Bone marrow aspirate smear; May-Grünwald-Giemsa stain:
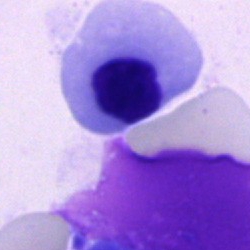 Morphology consistent with a nucleated red blood cell.